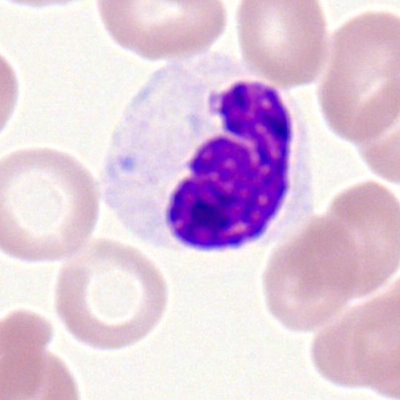

Impression → polymorphonuclear neutrophil.